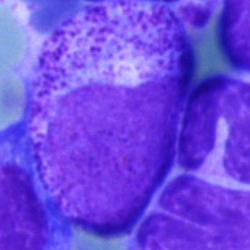

Single-cell crop from a bone marrow smear: myelocyte.